400×400; peripheral blood film.
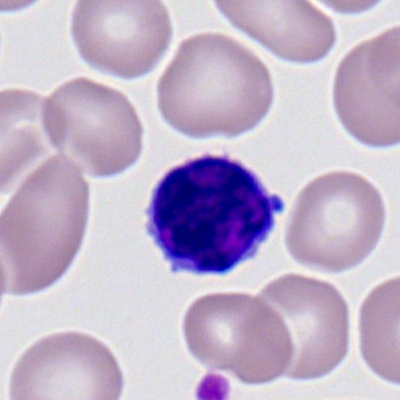
Q: Identify the cell.
A: Typical lymphocyte.